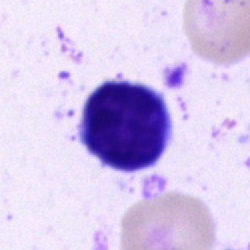

Impression — lymphocyte.